Bone marrow aspirate smear · MGG-stained
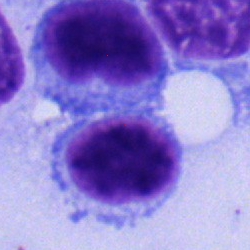
This is a lymphocyte.